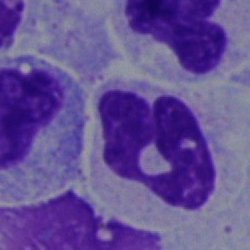

{"cell_type": "polymorphonuclear neutrophil", "lineage": "myeloid"}